Bone marrow smear; single-cell crop: 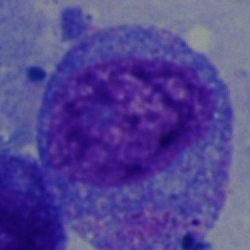

Q: Which cell type is shown here?
A: It is a progranulocyte.